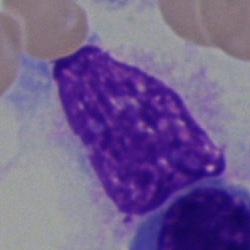Specimen: bone marrow smear.
Cell type: artifact.